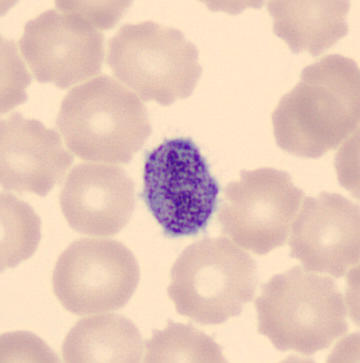

Specimen: peripheral blood film.
Cell type: platelet.